Bone marrow smear; 40× objective, oil immersion; image size 250×250
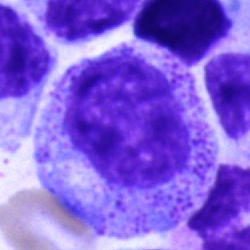Impression → progranulocyte.